May-Grünwald-Giemsa/Pappenheim stain. Bone marrow smear — 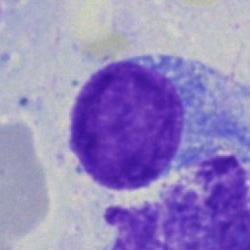

Specimen: bone marrow aspirate smear.
Cell: blast.